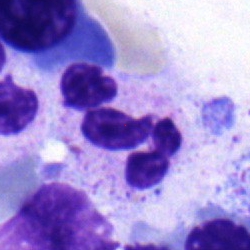Q: What is shown here?
A: It is a neutrophil (segmented).